Bone marrow aspirate smear: 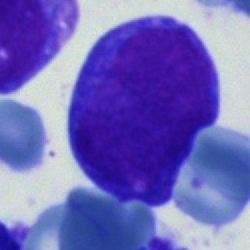
{"cell_type": "blast cell"}